May-Grünwald-Giemsa stain · bone marrow aspirate smear.
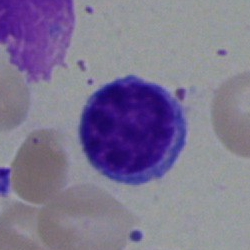
Impression — lymphocyte.